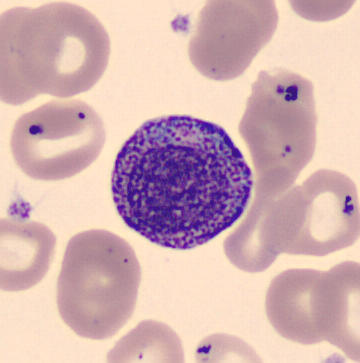
Identified as a progranulocyte.